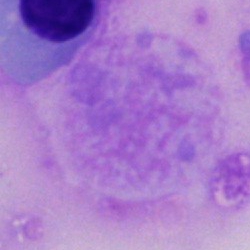Classification — artifact.